Bone marrow aspirate smear. Single-cell crop
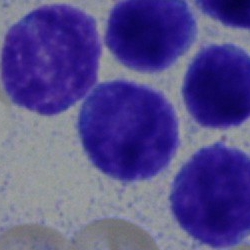
Specimen: bone marrow aspirate smear.
Cell: lymphocyte.
Lineage: lymphoid.